Bone marrow smear. Cell of interest centered in the field — 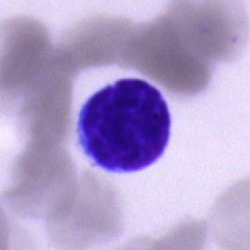

Showing a lymphocyte.